Bone marrow smear; single-cell crop; brightfield, 40× oil-immersion objective — 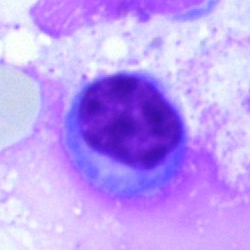
Lymphocyte.